May-Grünwald-Giemsa/Pappenheim stain; 250 by 250 pixels; bone marrow smear: 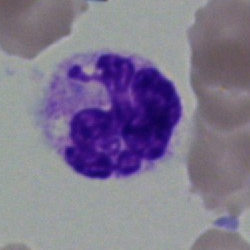
Cell at the center identified as a segmented neutrophil.